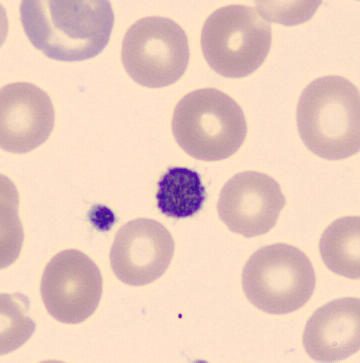
Peripheral blood film. May-Grünwald-Giemsa-stained.

Platelet.